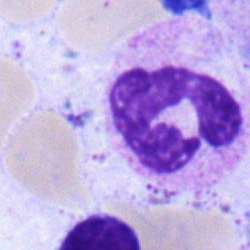

Q: What type of cell is this?
A: A neutrophil (segmented).